Single-cell crop. Bone marrow smear
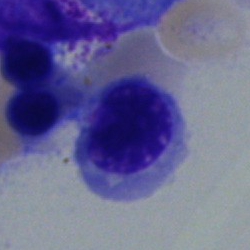

Erythroblast.